Bone marrow aspirate smear. MGG-stained
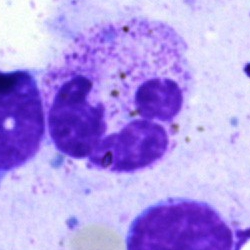 Q: What type of cell is this?
A: Polymorphonuclear neutrophil.